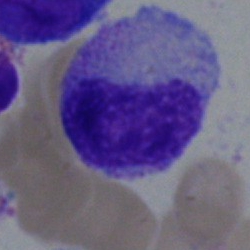The cell type is metamyelocyte.